Single-cell crop. May-Grünwald-Giemsa stain. Bone marrow aspirate smear: 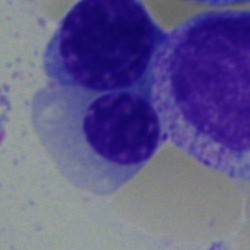

Q: What type of cell is this?
A: A nucleated red blood cell.